Bone marrow smear:
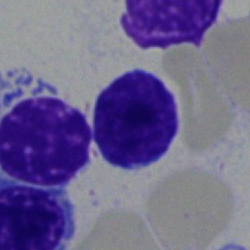 Showing a lymphocyte.